Bone marrow aspirate smear
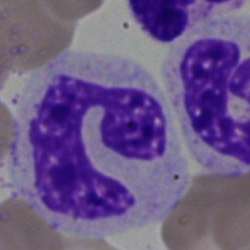 Morphology — neutrophil (segmented).